Bone marrow aspirate smear. Single-cell crop. Pappenheim-stained: 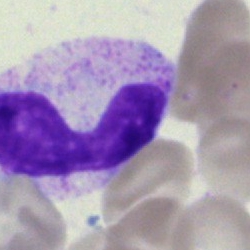
Impression — neutrophil (band).